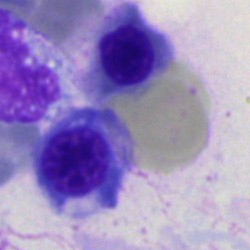
Specimen: bone marrow smear.
Classification: nucleated red cell.